Cropped around one cell. Bone marrow smear. May-Grünwald-Giemsa/Pappenheim stain — 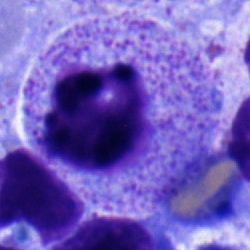 Showing a myelocyte.